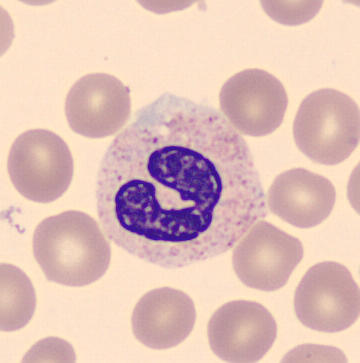

Preparation: Peripheral blood film.

Cell type: band-form neutrophil.